Bone marrow smear
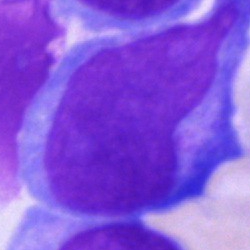Q: What is shown here?
A: This is a blast.